Bone marrow aspirate smear; cropped around one cell: 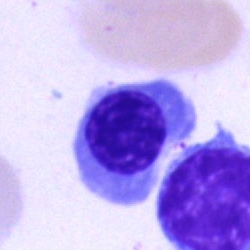
This is a normoblast.